Peripheral blood smear · imaged on a CellaVision DM96 analyser · May Grünwald-Giemsa stain
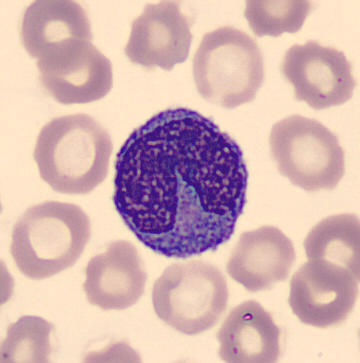The cell shown is a monocyte.